Peripheral blood film · 400 by 400 pixels
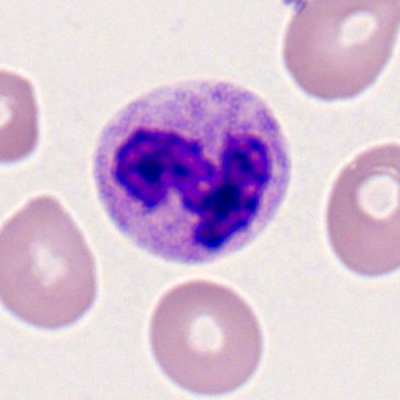

Specimen: peripheral blood film.
Classification: polymorphonuclear neutrophil.
Lineage: myeloid.